Bone marrow aspirate smear: 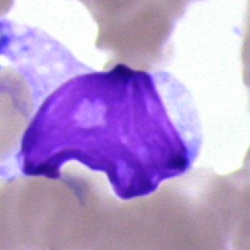 Impression — artefact.